Bone marrow aspirate smear; 250×250 px; single-cell crop.
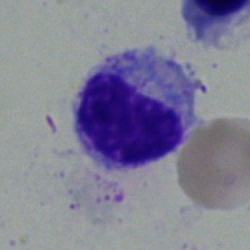 Specimen: bone marrow aspirate smear.
Morphological class: myelocyte.
Lineage: myeloid.